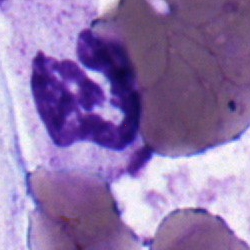Morphology consistent with a neutrophil (segmented).